Bone marrow aspirate smear · MGG-stained — 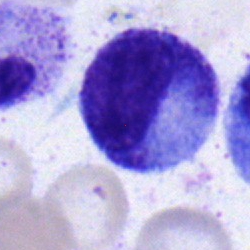

Morphological class: myelocyte.